Brightfield microscopy, 40× oil immersion; 250 by 250 pixels; bone marrow smear
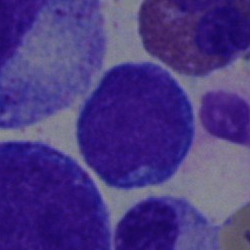 A lymphocyte.